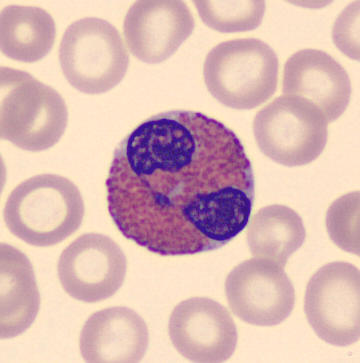

The classification is eosinophilic granulocyte.